Bone marrow aspirate smear — 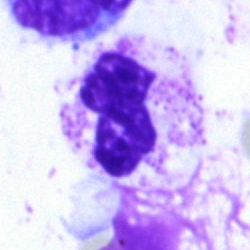 Q: What is the morphological classification of this cell?
A: A segmented neutrophil.